Bone marrow smear: 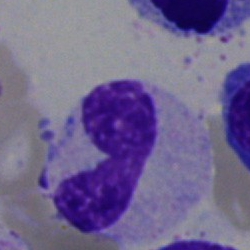
Showing a neutrophil (segmented).